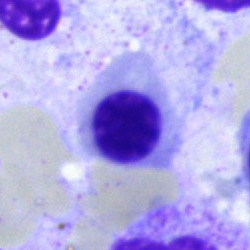
Classification: erythroblast.